Bone marrow smear: 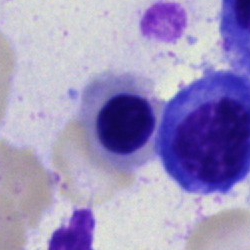 The cell shown is a normoblast.